Brightfield, 40× oil-immersion objective; bone marrow aspirate smear; cell of interest centered in the field: 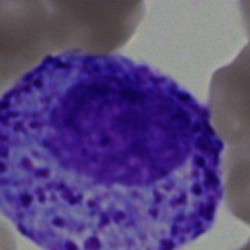

Morphology → blast.